Bone marrow smear:
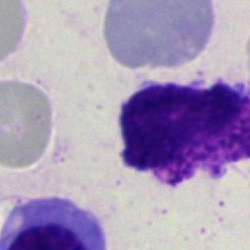 Morphology consistent with an artifact.